Bone marrow aspirate smear · 40× oil immersion: 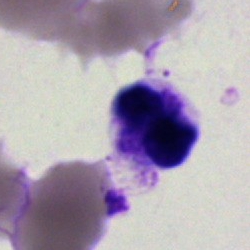 An artifact.